Bone marrow aspirate smear; 250×250: 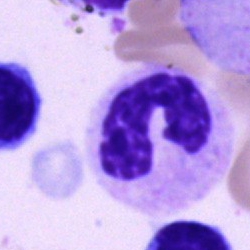Cell = band neutrophil.